Bone marrow aspirate smear. Field centered on one cell. 40× objective, oil immersion: 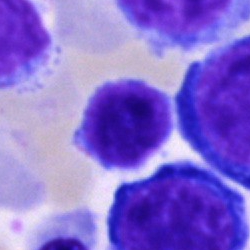Impression — lymphocyte.